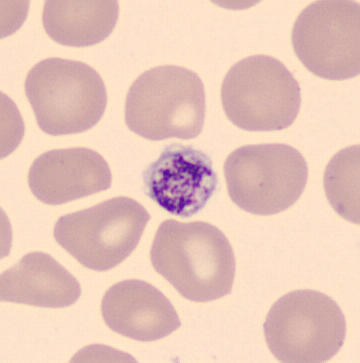
Specimen: peripheral blood smear.
Cell type: platelet (thrombocyte).